MGG-stained; bone marrow aspirate smear: 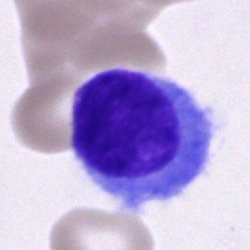 Morphology consistent with a hairy cell.